Peripheral blood film
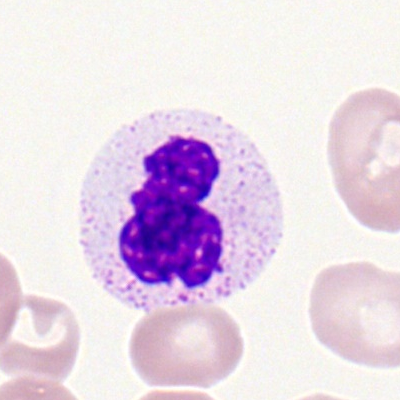 Specimen: peripheral blood smear.
Cell type: neutrophil (segmented).
Lineage: myeloid.